Pappenheim-stained; bone marrow aspirate smear:
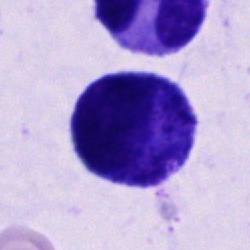Specimen: bone marrow aspirate smear.
Classification: unidentifiable cell.